Bone marrow aspirate smear; 40× objective, oil immersion: 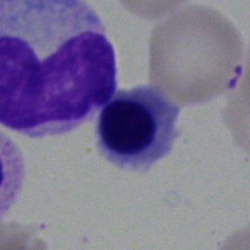
Impression — erythroblast.